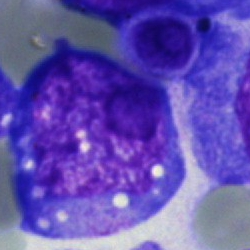 Single-cell crop from a bone marrow smear: blast.